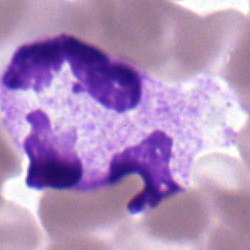 {"cell_type": "polymorphonuclear neutrophil"}